Bone marrow aspirate smear:
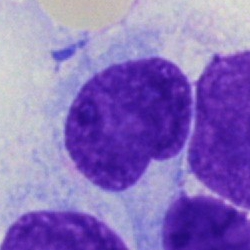

Classification — hairy cell.